Bone marrow smear · 250×250 px: 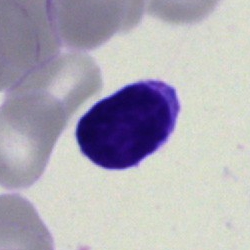

Q: Which cell type is shown here?
A: A lymphocyte.